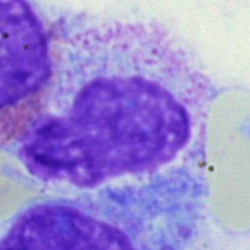 Single-cell crop from a bone marrow smear: myelocyte.